Peripheral blood film; field centered on one cell:
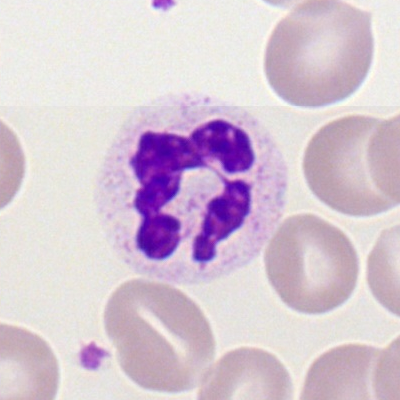The cell shown is a segmented neutrophil.